Bone marrow smear · Pappenheim-stained
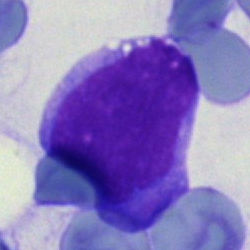
Impression → blast.